Bone marrow aspirate smear: 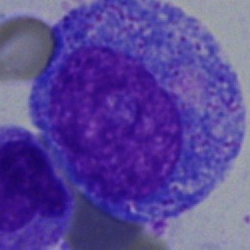Cell type — progranulocyte.